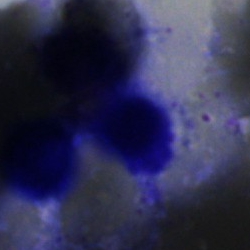 Cell at the center identified as an artifact.